40× objective, oil immersion; bone marrow smear — 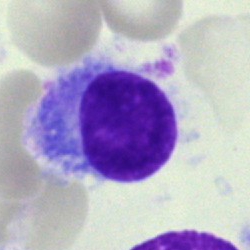
Specimen: bone marrow smear.
Cell: hairy cell.
Lineage: lymphoid.